Peripheral blood smear · 400×400 — 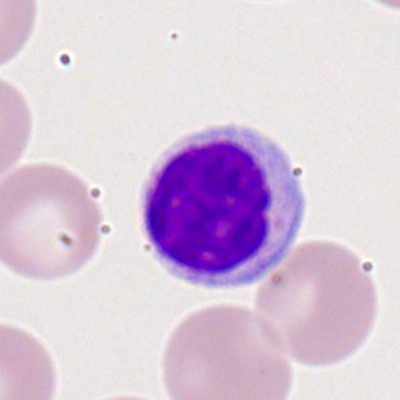This is a typical lymphocyte.